Bone marrow smear.
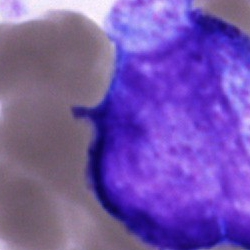

This is a promyelocyte.